Bone marrow smear; image size 250×250
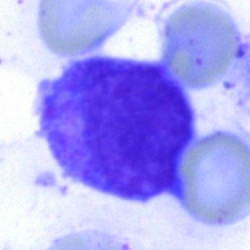Specimen: bone marrow aspirate smear.
Morphological class: unidentifiable cell.